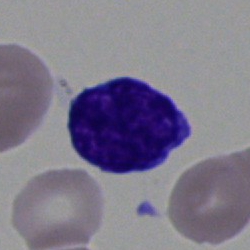{"cell_type": "blast"}